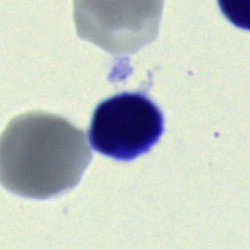 Specimen: bone marrow smear.
Cell: lymphocyte.
Lineage: lymphoid.